250×250 px. Bone marrow aspirate smear. May-Grünwald-Giemsa stain: 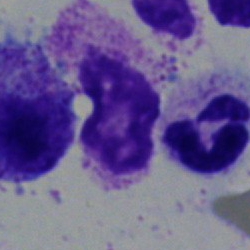
Morphology → artifact.